Romanowsky-type stain. Peripheral blood smear
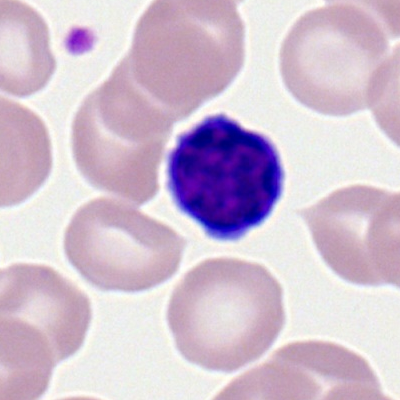

The cell shown is a lymphocyte.